Bone marrow smear.
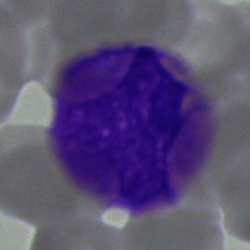
Cell at the center identified as an artifact.